Bone marrow smear. May-Grünwald-Giemsa/Pappenheim stain.
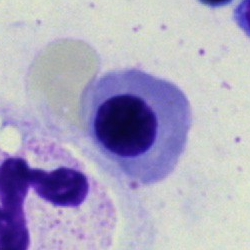
The morphological class is nucleated red cell.